Bone marrow smear; May-Grünwald-Giemsa/Pappenheim stain.
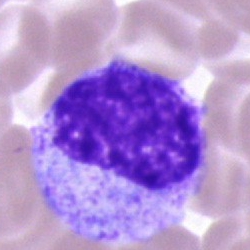Specimen: bone marrow aspirate smear.
Cell: metamyelocyte.
Lineage: myeloid.